Peripheral blood film.
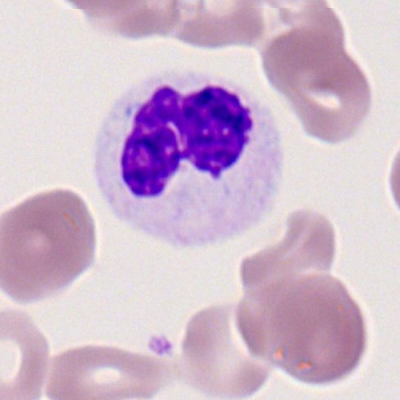 Impression → segmented neutrophil.